250×250 · bone marrow aspirate smear.
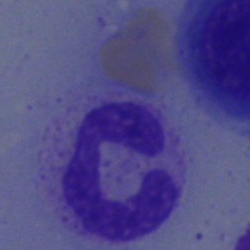Q: What cell is this?
A: This is a neutrophil (band).